Image size 250×250. Bone marrow aspirate smear:
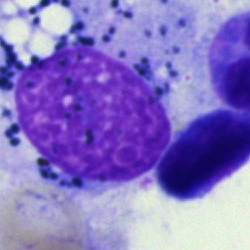

Cell type = artefact.